Bone marrow aspirate smear:
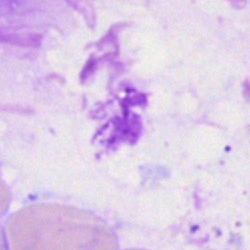 Morphology — artifact.